Bone marrow smear: 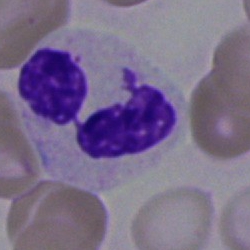Specimen: bone marrow aspirate smear.
Classification: polymorphonuclear neutrophil.